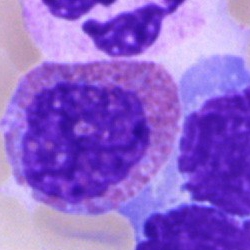Q: Identify the cell.
A: Eosinophil.